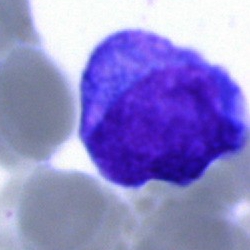

Morphology — blast.